Bone marrow aspirate smear — 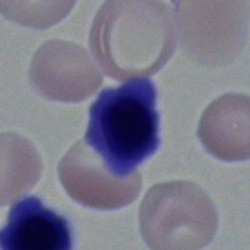 Cell = nucleated red blood cell.